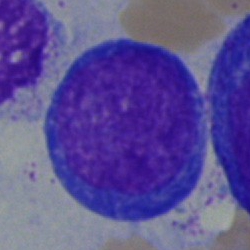
A blast cell on a bone marrow smear.